Bone marrow aspirate smear.
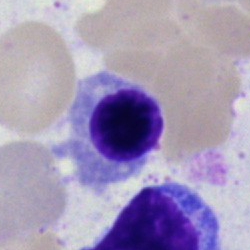 This is a nucleated red cell.